May-Grünwald-Giemsa stain · bone marrow aspirate smear.
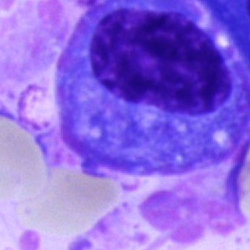 Showing a plasmacyte.